Bone marrow aspirate smear
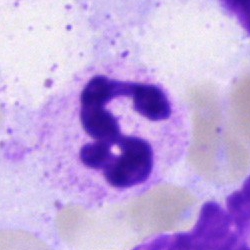
Showing a polymorphonuclear neutrophil.